Bone marrow aspirate smear; brightfield, 40× oil-immersion objective:
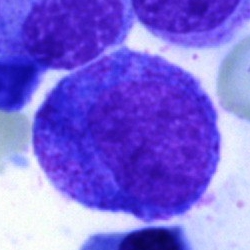Morphology → progranulocyte.